Bone marrow smear.
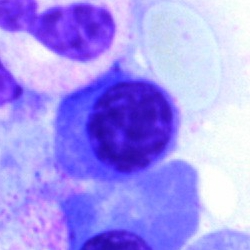

Specimen: bone marrow aspirate smear.
Classification: nucleated red blood cell.